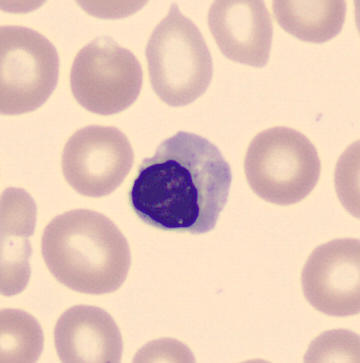Nucleated red cell.